Bone marrow aspirate smear
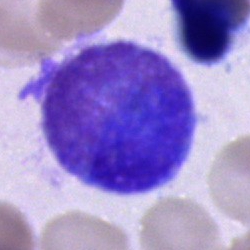
The cell shown is an eosinophilic granulocyte.